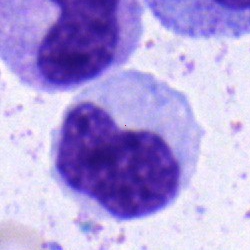
Bone marrow aspirate smear, cell at the center — metamyelocyte.